Bone marrow smear · May-Grünwald-Giemsa stain · 250×250
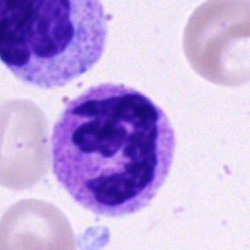

Q: What is shown here?
A: This is a polymorphonuclear neutrophil.